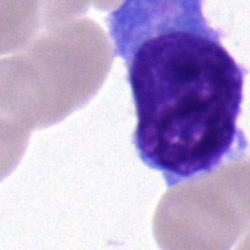Impression → plasmacyte.